Bone marrow smear
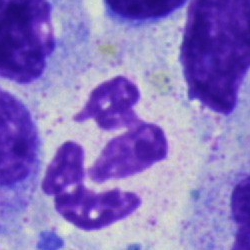

The cell shown is a neutrophil (segmented).